Bone marrow smear. May-Grünwald-Giemsa stain
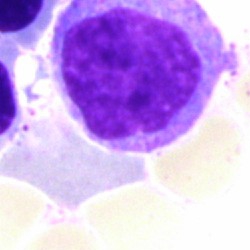
Q: What cell is this?
A: Monocyte.